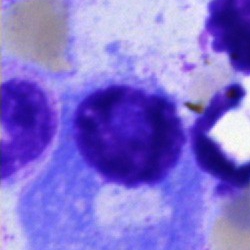
Impression — plasmacyte.